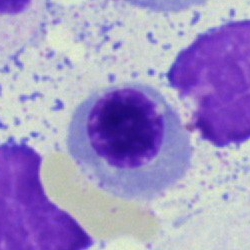
Specimen: bone marrow aspirate smear.
Classification: nucleated red cell.
Lineage: erythroid.